Bone marrow aspirate smear: 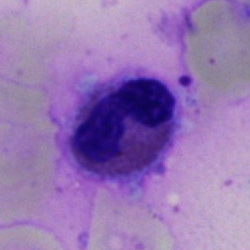Eosinophilic granulocyte.